Bone marrow aspirate smear
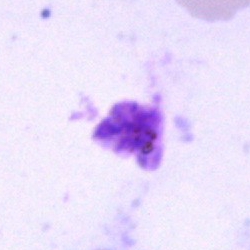

Specimen: bone marrow smear.
Morphological class: artefact.